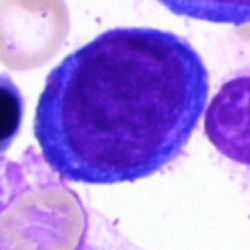

Q: What is shown here?
A: This is a pronormoblast.